Bone marrow smear; 250 by 250 pixels — 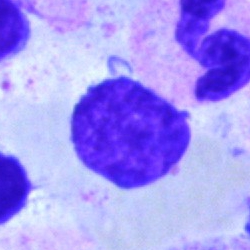
Specimen: bone marrow aspirate smear.
Morphological class: lymphocyte.
Lineage: lymphoid.